Bone marrow aspirate smear:
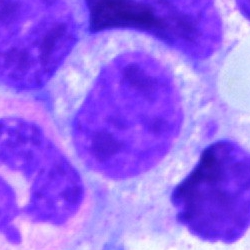

Specimen: bone marrow smear.
Morphological class: myelocyte.
Lineage: myeloid.